Bone marrow aspirate smear
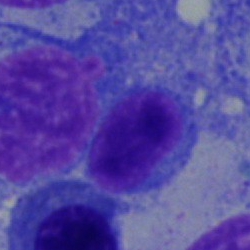Lymphocyte.